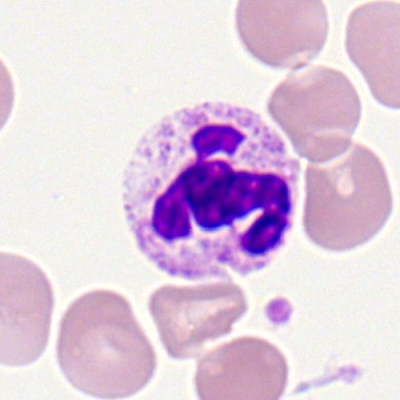
Classification = neutrophil (segmented).